Bone marrow aspirate smear:
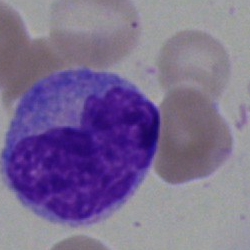

A monocyte.